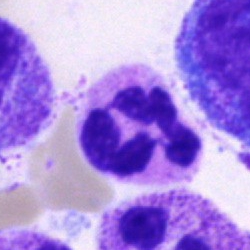

Morphological class: segmented neutrophil.